250 by 250 pixels. Bone marrow smear
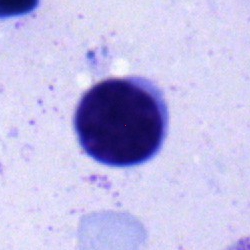
Impression → lymphocyte.